Bone marrow aspirate smear — 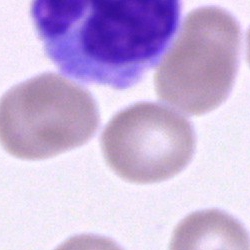
Classification = unidentifiable cell.